Bone marrow smear:
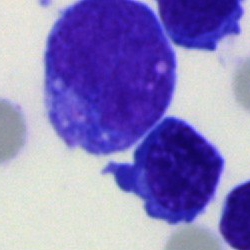{"cell_type": "blast"}